Bone marrow smear. Brightfield microscopy, 40× oil immersion — 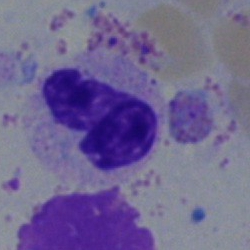Showing a neutrophil (segmented).